Peripheral blood smear: 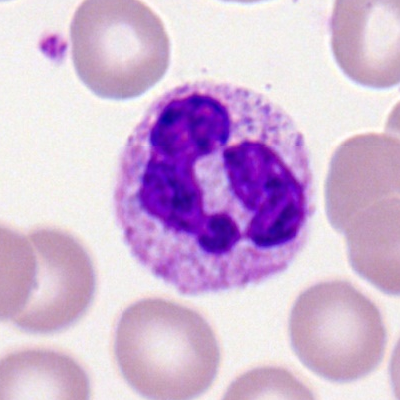Segmented neutrophil.